Bone marrow smear — 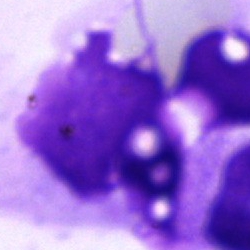 Specimen: bone marrow aspirate smear.
Cell type: artefact.